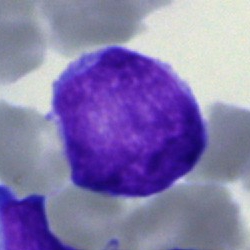

Blast cell.